40× oil immersion; bone marrow smear:
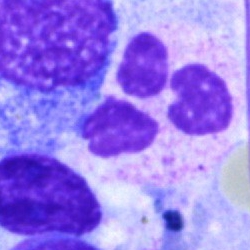
Q: Which cell type is shown here?
A: It is a neutrophil (segmented).